Bone marrow aspirate smear
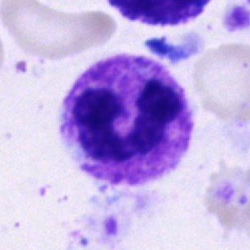 Specimen: bone marrow smear.
Morphological class: polymorphonuclear neutrophil.
Lineage: myeloid.